Bone marrow smear
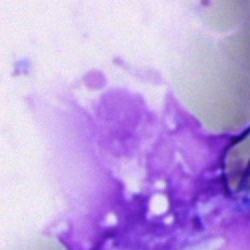
Impression → artifact.